Bone marrow smear · May-Grünwald-Giemsa/Pappenheim stain:
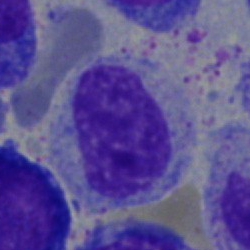
Q: Identify the cell.
A: Myelocyte.